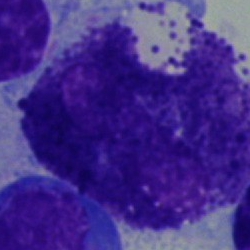

Morphology consistent with a cell not matching the other categories.